Bone marrow aspirate smear · Pappenheim-stained · image size 250×250
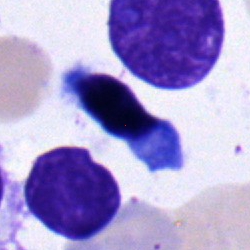
Cell type = lymphocyte.